40× oil immersion; bone marrow aspirate smear
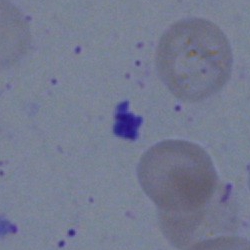

Showing an artefact.